May-Grünwald-Giemsa/Pappenheim stain · bone marrow smear · brightfield microscopy, 40× oil immersion:
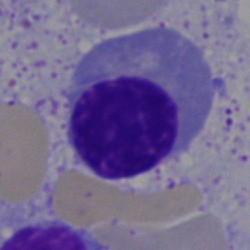 The cell shown is an erythroblast.